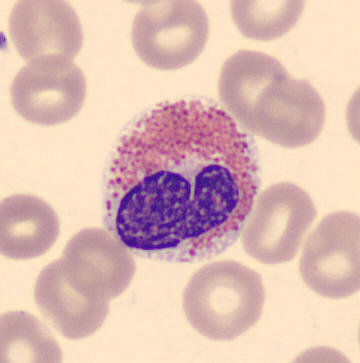

An eosinophil.
Image: CellaVision DM96. Peripheral blood smear.